Bone marrow aspirate smear; 250 by 250 pixels; brightfield microscopy, 40× oil immersion
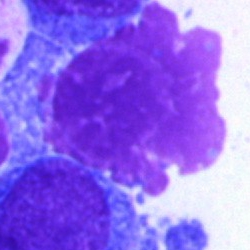

Artifact.